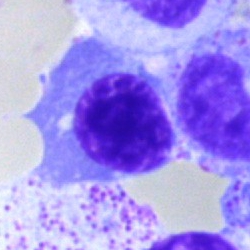Cell type = nucleated red cell.